Brightfield, 100× oil-immersion objective · peripheral blood film:
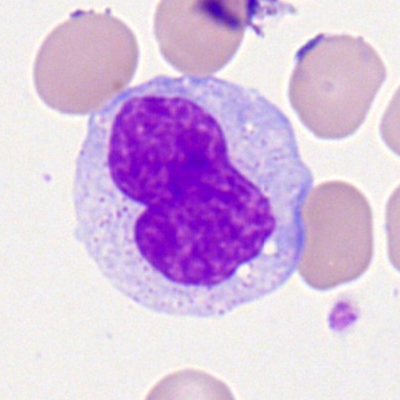
Cell: monocyte.